Bone marrow smear.
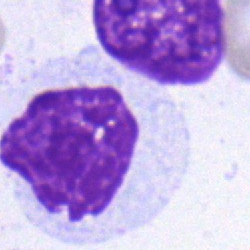Showing a myelocyte.